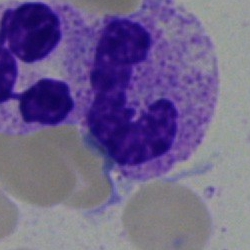
Morphological class: band-form neutrophil.